Cropped around one cell; bone marrow aspirate smear:
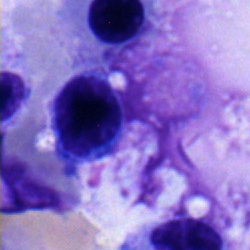
Morphology — nucleated red cell.